MGG-stained · bone marrow aspirate smear:
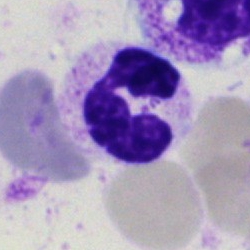
Q: What cell is this?
A: It is a neutrophil (segmented).